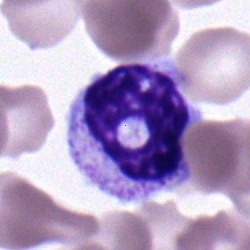Myelocyte.